Brightfield microscopy, 40× oil immersion; bone marrow aspirate smear: 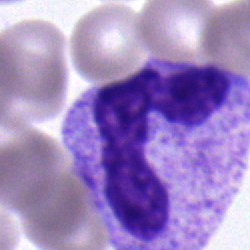
A band neutrophil.